250 by 250 pixels · bone marrow aspirate smear · May-Grünwald-Giemsa/Pappenheim stain — 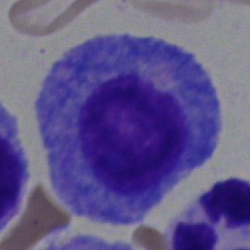Morphological class = promyelocyte.